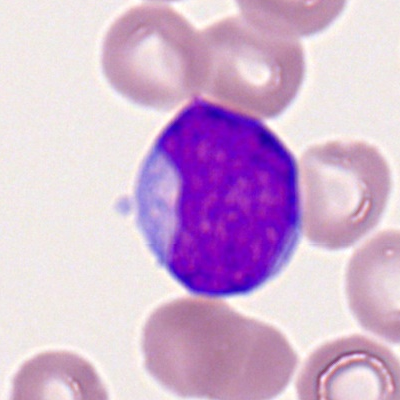 Morphological class: myeloblast.